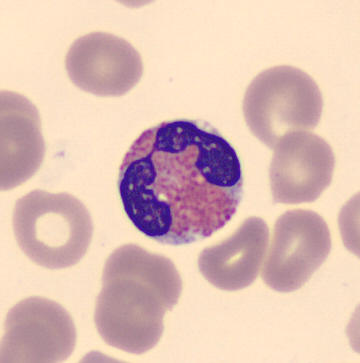
Peripheral blood film.
The cell shown is an eosinophil.